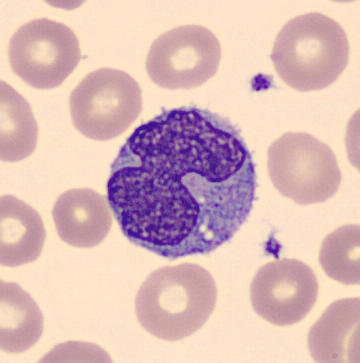
Q: Which cell type is shown here?
A: A monocyte.
Image: Peripheral blood film · 360×363 · imaged on a CellaVision DM96 analyser.